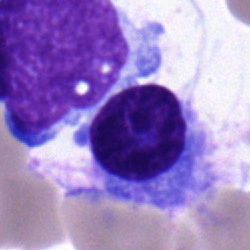 Single-cell crop from a bone marrow smear: plasma cell.